Bone marrow aspirate smear
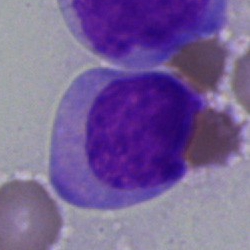Cell at the center identified as a blast.